Bone marrow aspirate smear.
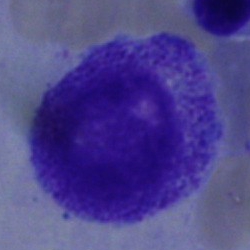 The cell shown is a myelocyte.